Bone marrow aspirate smear. 250 by 250 pixels
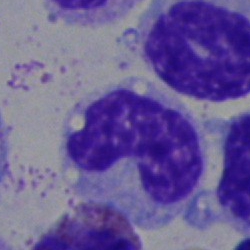
Band neutrophil.